MGG-stained; bone marrow aspirate smear; brightfield microscopy, 40× oil immersion:
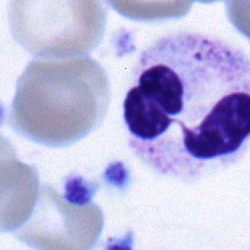
Classification = segmented neutrophil.